Bone marrow smear
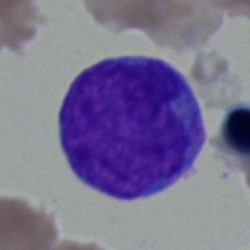

Q: What is shown here?
A: It is a blast cell.